Pappenheim-stained. Bone marrow smear.
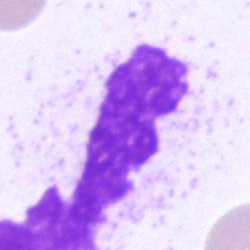 This is an artefact.